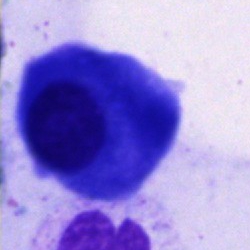

Specimen: bone marrow aspirate smear.
Morphological class: plasmacyte.
Lineage: lymphoid.